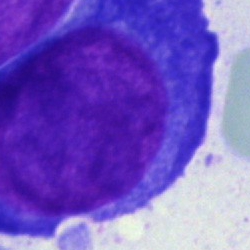
Specimen: bone marrow smear.
Classification: proerythroblast.